May-Grünwald-Giemsa stain. Brightfield, 40× oil-immersion objective. Bone marrow aspirate smear:
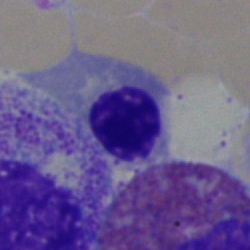

Morphology consistent with a nucleated red blood cell.